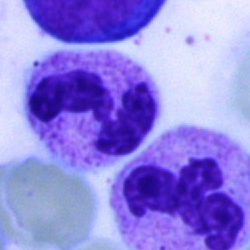Q: Identify the cell.
A: It is a polymorphonuclear neutrophil.